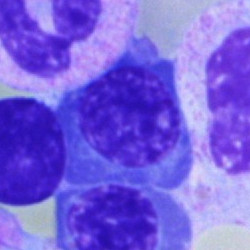
Cell: nucleated red cell.